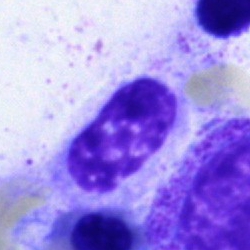
Morphological class = artefact.